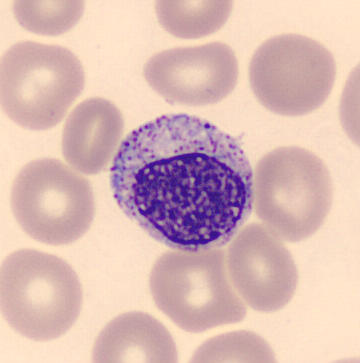Image: Peripheral blood film. {"cell_type": "myelocyte"}